400×400. Peripheral blood film: 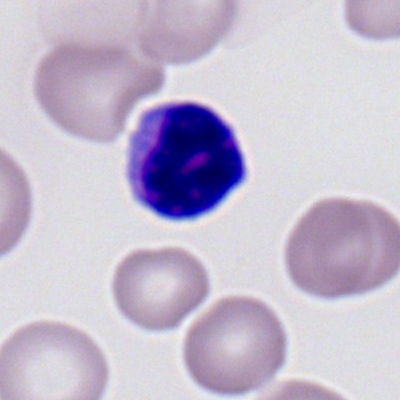
Q: What is shown here?
A: This is a lymphocyte.